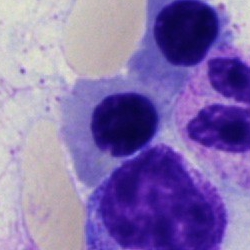

Q: Identify the cell.
A: This is a nucleated red blood cell.